Bone marrow aspirate smear.
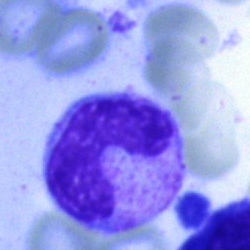
Impression → band-form neutrophil.